250×250 px. Bone marrow smear — 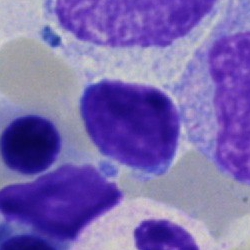

Showing a lymphocyte.